Bone marrow smear.
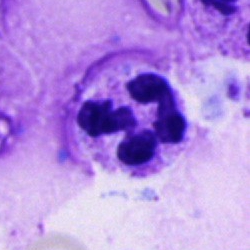

Cell: segmented neutrophil.